Bone marrow aspirate smear.
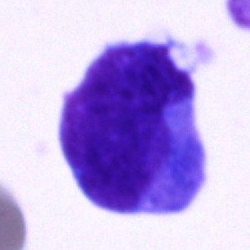The classification is blast.